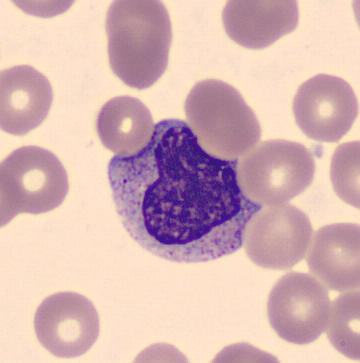
Image: Peripheral blood smear. Metamyelocyte.